Brightfield, 40× oil-immersion objective · bone marrow smear
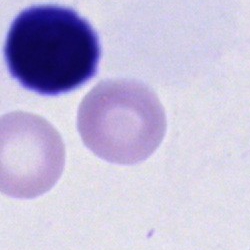

This is an unidentifiable cell.